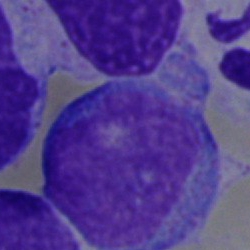

A blast.